Bone marrow smear.
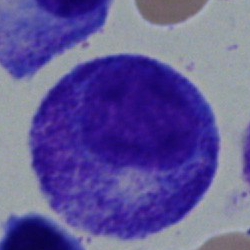 {"cell_type": "promyelocyte", "lineage": "myeloid"}